Bone marrow smear: 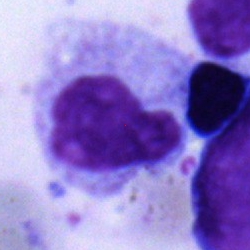 Cell — monocyte.